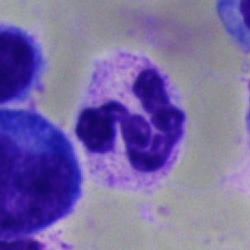Morphological class — neutrophil (segmented).